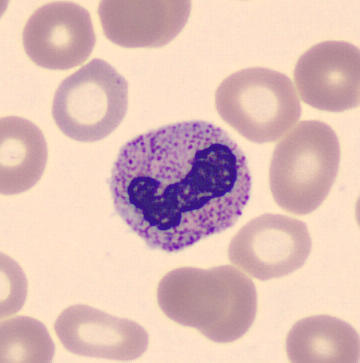

Acquisition: Peripheral blood smear. 360×363 px.

Q: What is the morphological classification of this cell?
A: It is a neutrophil (band).